Bone marrow aspirate smear:
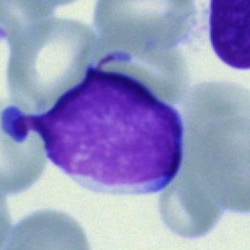Q: What cell is this?
A: It is a lymphocyte.